Bone marrow aspirate smear:
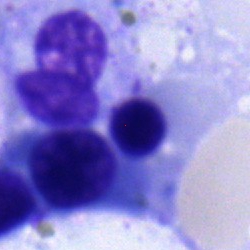
{"cell_type": "erythroblast"}